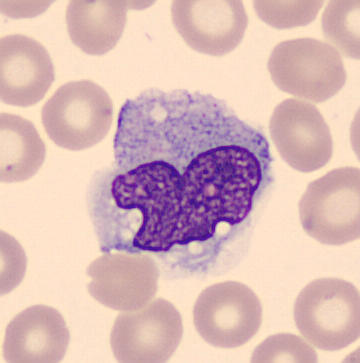 Identified as a monocyte.